Bone marrow aspirate smear: 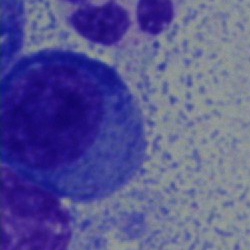

Classification: plasma cell.